Peripheral blood smear · field centered on one cell:
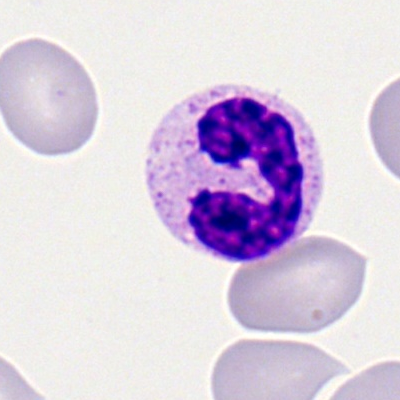Specimen: peripheral blood smear.
Cell type: polymorphonuclear neutrophil.
Lineage: myeloid.